Bone marrow aspirate smear; Pappenheim-stained — 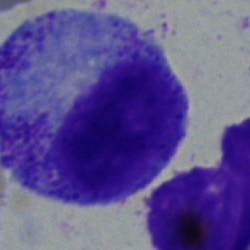

{"cell_type": "myelocyte", "lineage": "myeloid"}